Bone marrow smear
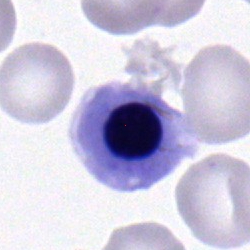

Erythroblast.